Bone marrow smear — 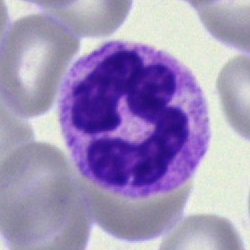Cell at the center identified as a polymorphonuclear neutrophil.